Romanowsky-stained; peripheral blood film: 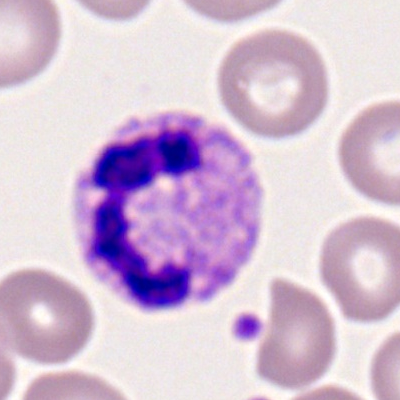Impression — segmented neutrophil.